Bone marrow aspirate smear.
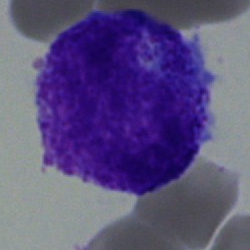 Morphology — promyelocyte.